May-Grünwald-Giemsa stain; bone marrow smear — 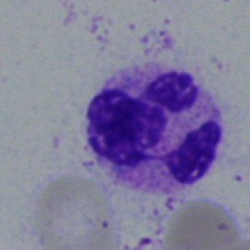 Specimen: bone marrow aspirate smear.
Classification: polymorphonuclear neutrophil.
Lineage: myeloid.